Bone marrow smear — 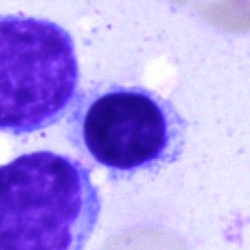
{"cell_type": "lymphocyte", "lineage": "lymphoid"}